250×250. Bone marrow smear.
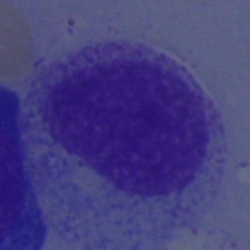

Q: What is the morphological classification of this cell?
A: A myelocyte.